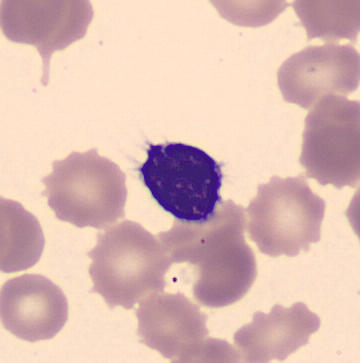 Identified as a lymphocyte.